Field centered on one cell; bone marrow aspirate smear: 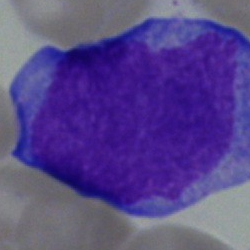 A blast.